Peripheral blood smear; 400×400; cropped around one cell.
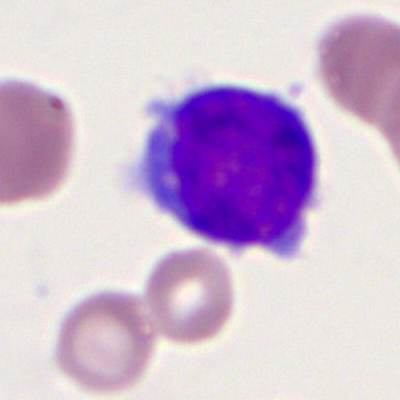
The cell type is myeloid blast.